Peripheral blood smear — 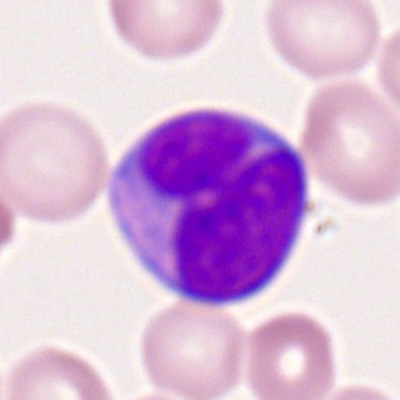 Specimen: peripheral blood film.
Classification: myeloblast.
Lineage: myeloid.